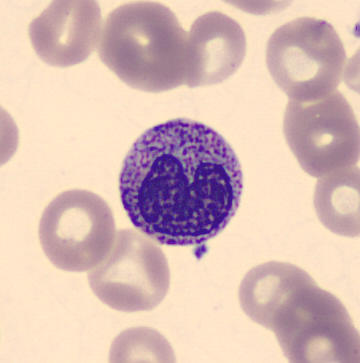

{"cell_type": "metamyelocyte", "lineage": "myeloid"} Preparation: Peripheral blood smear.